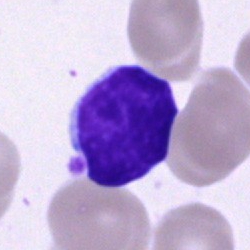
Morphological class = lymphocyte.